Bone marrow aspirate smear; May-Grünwald-Giemsa stain; 40× oil immersion
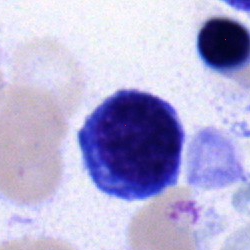

Q: Identify the cell.
A: This is a nucleated red blood cell.